Bone marrow aspirate smear:
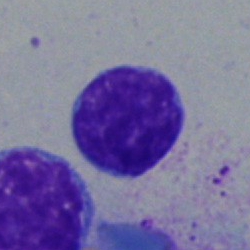
Morphology → lymphocyte.